Bone marrow smear: 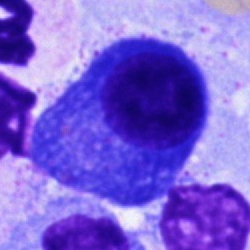The cell is plasmacyte.